Bone marrow smear — 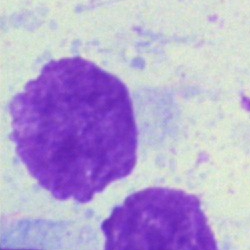An artifact.